Bone marrow smear; brightfield microscopy, 40× oil immersion.
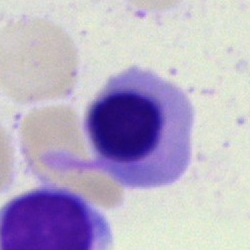
Morphology → nucleated red blood cell.